Bone marrow aspirate smear.
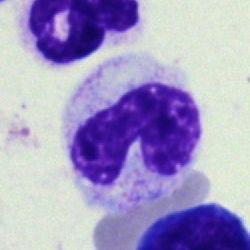The classification is band neutrophil.